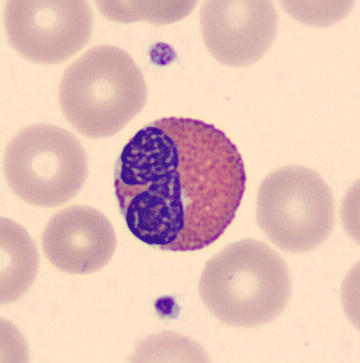
An eosinophil.
Acquisition: Automated cell imaging (CellaVision DM96); peripheral blood smear.